Brightfield microscopy, 40× oil immersion. Bone marrow smear:
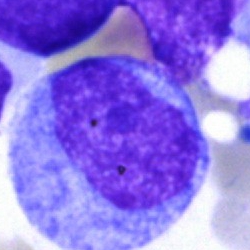
Q: Identify the cell.
A: It is a progranulocyte.